Brightfield, 40× oil-immersion objective · bone marrow smear:
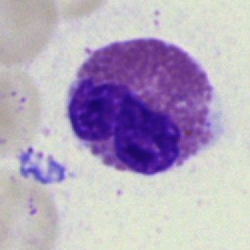
The cell type is eosinophil.